Field centered on one cell; bone marrow aspirate smear; 250 by 250 pixels.
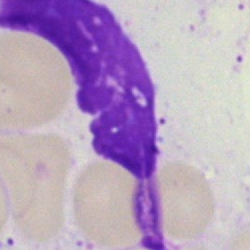The classification is artifact.